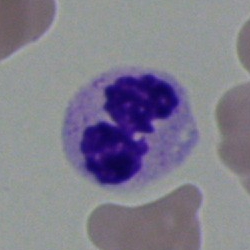Impression → polymorphonuclear neutrophil.